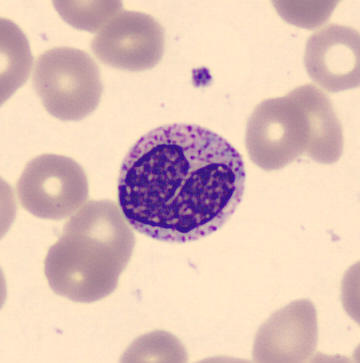
Q: What is this?
A: A metamyelocyte.